Bone marrow aspirate smear — 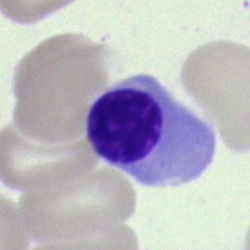 Showing a nucleated red cell.